Bone marrow aspirate smear
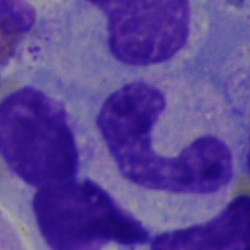 Morphology consistent with a neutrophil (segmented).